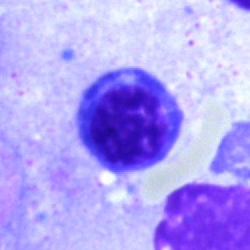

Q: Identify the cell.
A: Normoblast.